Cell of interest centered in the field · bone marrow aspirate smear · Pappenheim-stained
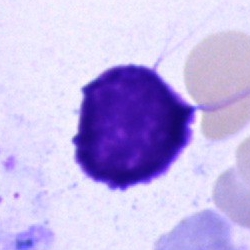
Showing an artefact.